Bone marrow aspirate smear; 40× oil immersion.
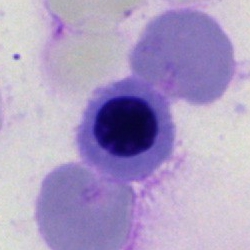 Morphological class: nucleated red cell.